Cell of interest centered in the field · bone marrow smear · May-Grünwald-Giemsa/Pappenheim stain.
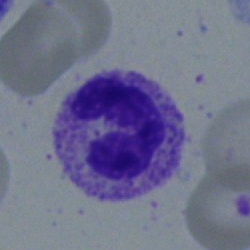
The cell shown is a neutrophil (band).